May-Grünwald-Giemsa stain; bone marrow smear.
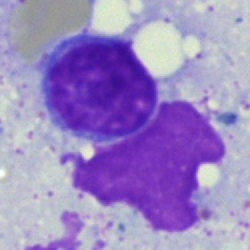Lymphocyte.